Bone marrow aspirate smear · field centered on one cell: 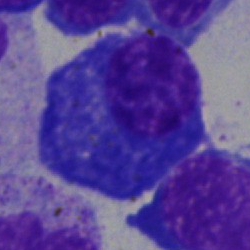 Impression — plasmacyte.